Bone marrow aspirate smear.
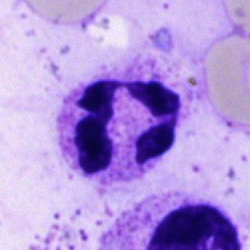

Specimen: bone marrow smear.
Classification: neutrophil (segmented).
Lineage: myeloid.